May-Grünwald-Giemsa/Pappenheim stain; bone marrow aspirate smear.
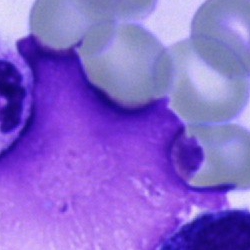
Morphology → artefact.